Bone marrow smear: 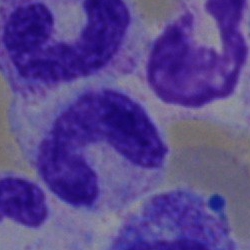
{"cell_type": "stab cell", "lineage": "myeloid"}